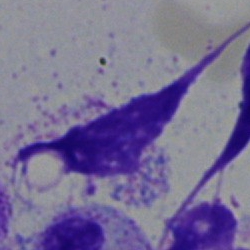 Morphology → artifact.